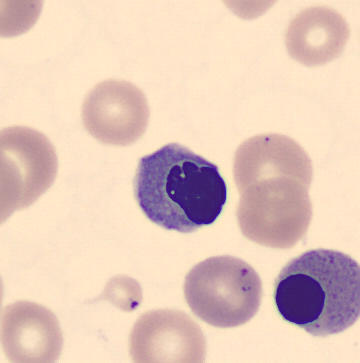

Preparation: Peripheral blood smear.

Q: What cell is this?
A: A normoblast.